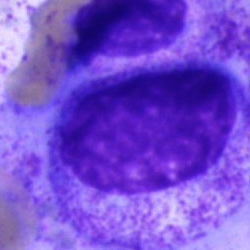 The classification is promyelocyte.